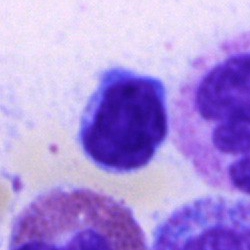Lymphocyte.